Brightfield, 100× oil-immersion objective; peripheral blood smear:
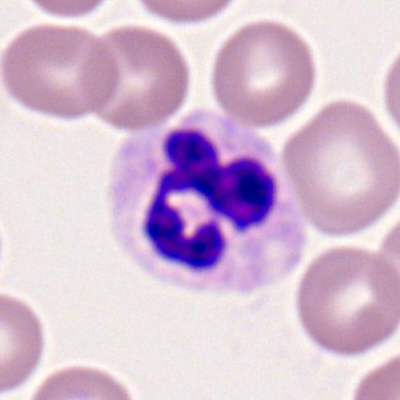Cell: polymorphonuclear neutrophil.